Peripheral blood film.
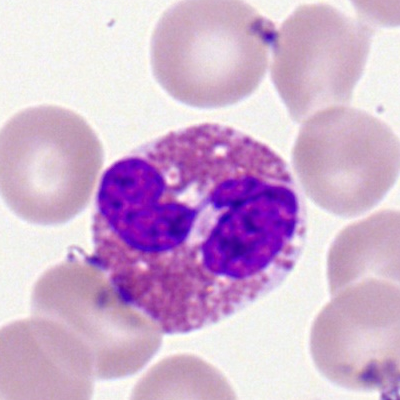 Q: Which cell type is shown here?
A: Eosinophilic granulocyte.